Bone marrow aspirate smear — 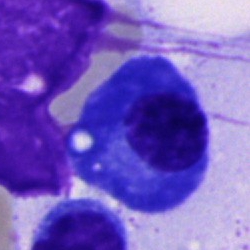
{"cell_type": "plasma cell", "lineage": "lymphoid"}